Bone marrow smear:
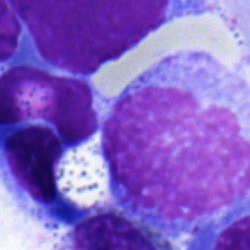

This is a monocyte.